Bone marrow aspirate smear
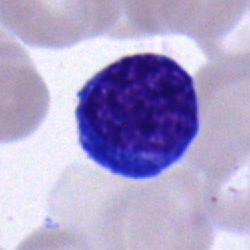

{"cell_type": "nucleated red cell"}